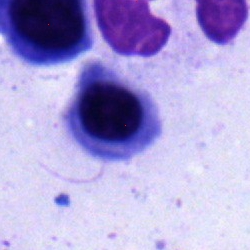Showing a nucleated red blood cell.